Bone marrow smear: 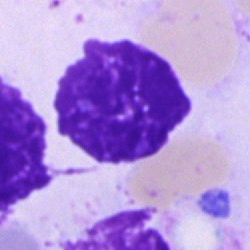 Cell type: artefact.